Bone marrow aspirate smear — 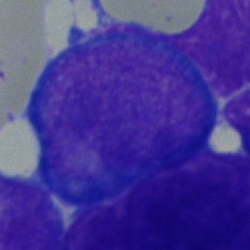Q: Identify the cell.
A: Blast.